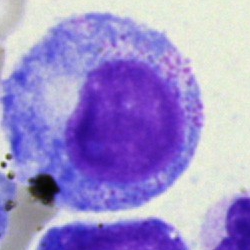
Classification: progranulocyte.